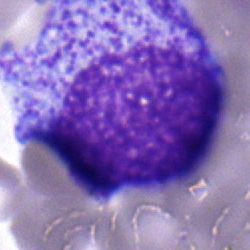 {"cell_type": "myelocyte"}